Bone marrow smear: 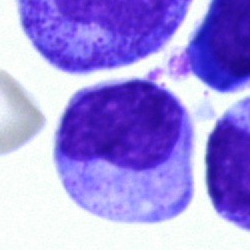 The cell shown is a metamyelocyte.